Bone marrow smear: 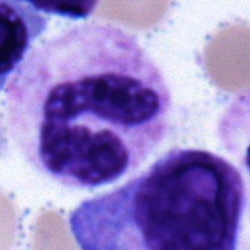

{"cell_type": "band-form neutrophil", "lineage": "myeloid"}